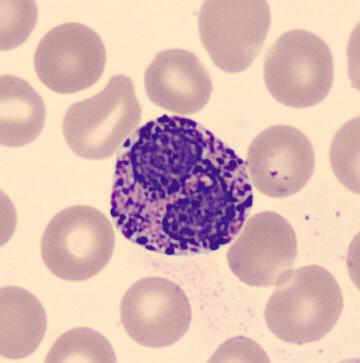

Specimen: peripheral blood film.
Classification: basophil.
Lineage: myeloid.